Brightfield microscopy, 40× oil immersion; bone marrow aspirate smear:
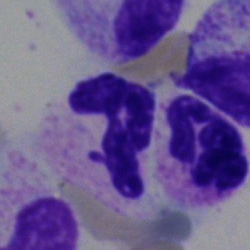
Cell at the center identified as a polymorphonuclear neutrophil.